MGG-stained. 250×250 px. Bone marrow smear — 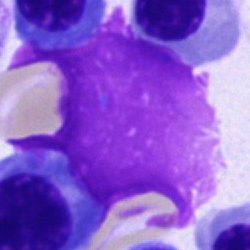

Impression → artefact.